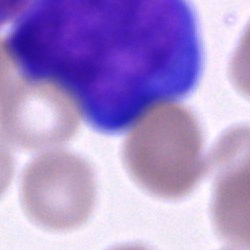{"cell_type": "unidentifiable cell"}